Bone marrow smear:
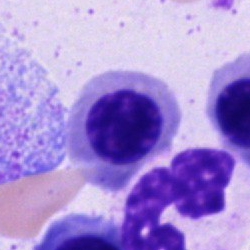 A normoblast.